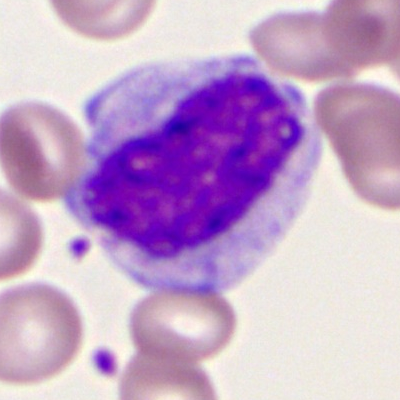Impression → monocyte.